40× oil immersion · bone marrow aspirate smear · image size 250×250:
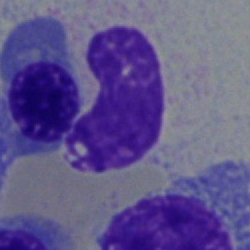 The cell type is nucleated red blood cell.